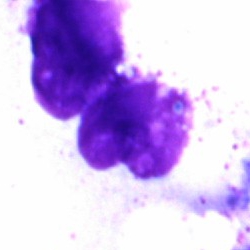Morphology consistent with an artifact.